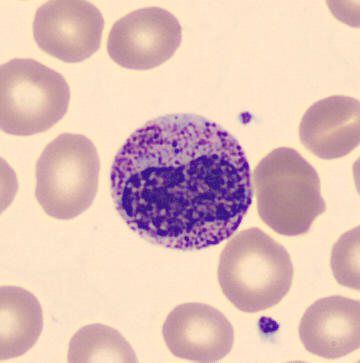 Q: What cell is this?
A: It is a metamyelocyte.
360×363; peripheral blood film; May Grünwald-Giemsa stain.